100× oil immersion, 14.14 px/µm; peripheral blood smear
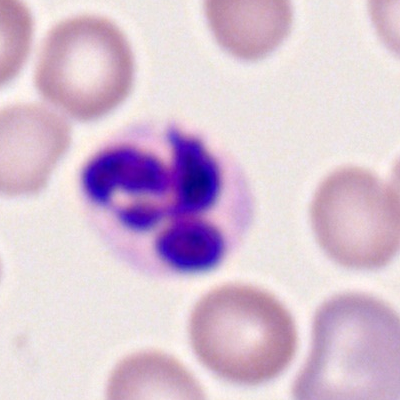 {"cell_type": "neutrophil (segmented)", "lineage": "myeloid"}